Bone marrow aspirate smear.
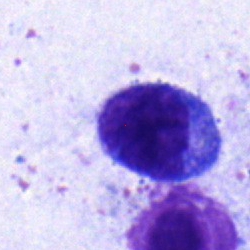

Specimen: bone marrow smear.
Cell type: lymphocyte.
Lineage: lymphoid.